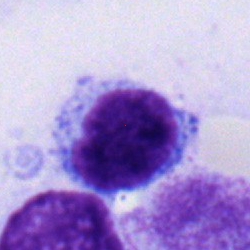
The cell shown is a lymphocyte.